Bone marrow smear: 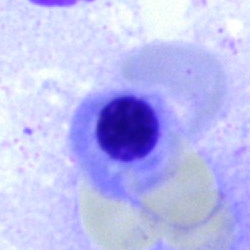

{"cell_type": "erythroblast"}